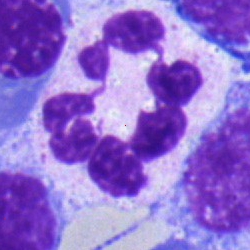Morphology → polymorphonuclear neutrophil.